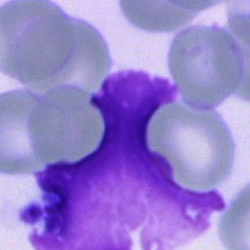

This is an artifact.